Bone marrow aspirate smear. Field centered on one cell. 40× objective, oil immersion
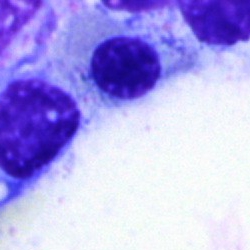Cell: artifact.